40× objective, oil immersion · bone marrow smear:
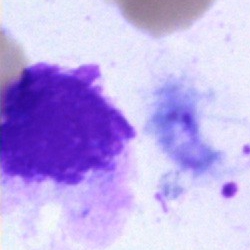 Q: What is shown here?
A: Artifact.